Image size 250×250; bone marrow smear.
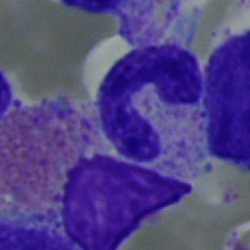

Classification — stab cell.